Bone marrow aspirate smear — 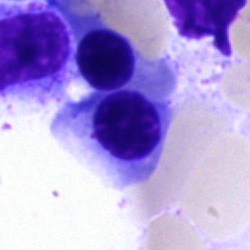

Specimen: bone marrow aspirate smear.
Classification: nucleated red cell.
Lineage: erythroid.